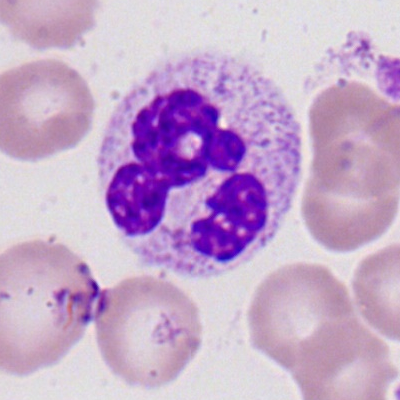
{"cell_type": "polymorphonuclear neutrophil"}